Single-cell crop. Bone marrow aspirate smear:
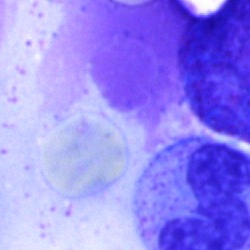

Showing an unidentifiable cell.